Peripheral blood smear
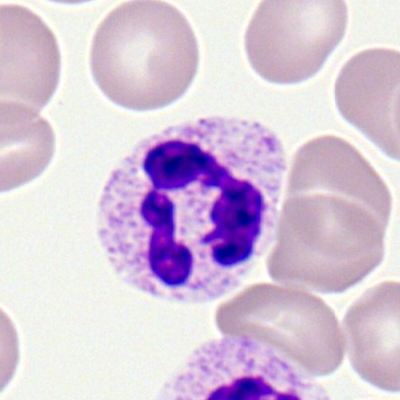

The classification is polymorphonuclear neutrophil.